Brightfield microscopy, 40× oil immersion. 250 by 250 pixels. Bone marrow smear — 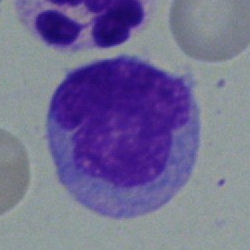 Specimen: bone marrow smear.
Cell type: monocyte.
Lineage: myeloid.